Bone marrow aspirate smear.
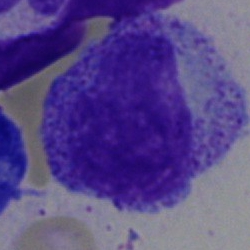 Morphology — promyelocyte.